MGG-stained · bone marrow smear: 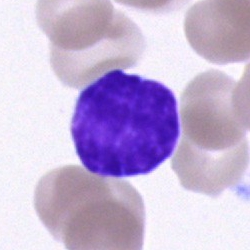
Morphology — lymphocyte.